Bone marrow smear:
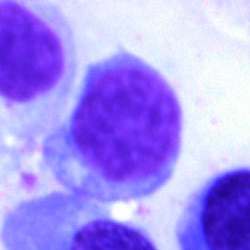
Q: What cell is this?
A: This is a lymphocyte.